Bone marrow smear. Field centered on one cell. 250×250 px: 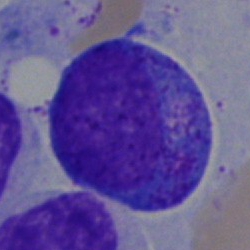 The cell shown is a promyelocyte.